Peripheral blood smear · cell of interest centered in the field: 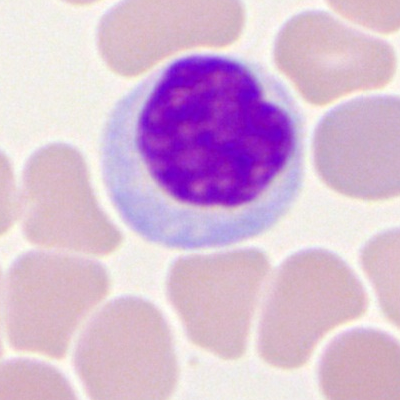

Morphological class: lymphocyte.